Bone marrow aspirate smear
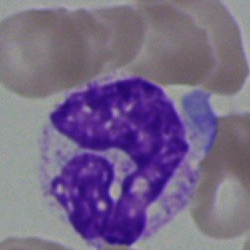

Cell type — monocyte.